Bone marrow aspirate smear — 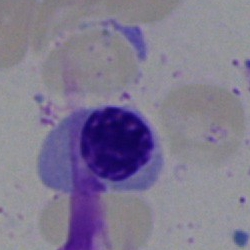Specimen: bone marrow aspirate smear.
Morphological class: erythroblast.